Pappenheim-stained. Bone marrow smear.
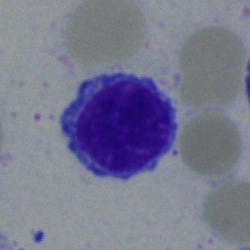Morphology consistent with a lymphocyte.